Brightfield microscopy, 40× oil immersion; cropped around one cell; bone marrow aspirate smear.
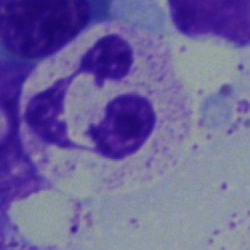

Q: What is shown here?
A: It is a neutrophil (segmented).